Bone marrow smear · MGG-stained.
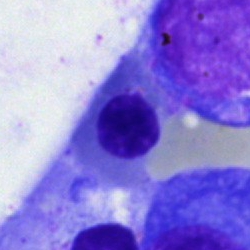
{"cell_type": "erythroblast", "lineage": "erythroid"}